May-Grünwald-Giemsa/Pappenheim stain · bone marrow aspirate smear:
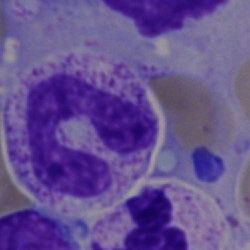
Segmented neutrophil.